Bone marrow smear. Cropped around one cell:
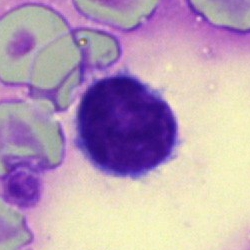Specimen: bone marrow smear.
Classification: lymphocyte.